Bone marrow smear
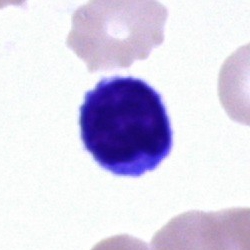
{"cell_type": "lymphocyte", "lineage": "lymphoid"}